Cropped around one cell. 400 by 400 pixels. Peripheral blood smear:
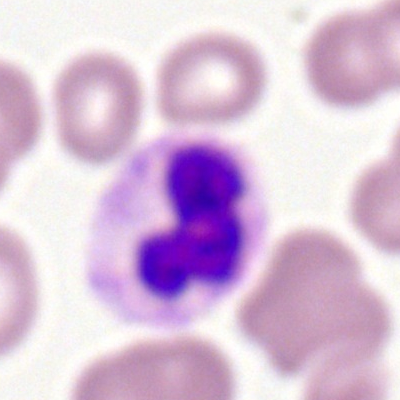
Specimen: peripheral blood film.
Cell: polymorphonuclear neutrophil.
Lineage: myeloid.